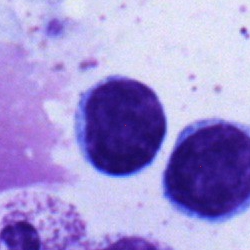
Specimen: bone marrow aspirate smear.
Cell: lymphocyte.